Bone marrow aspirate smear
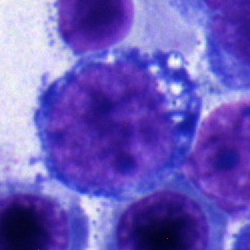 Q: What is shown here?
A: Proerythroblast.